MGG-stained · bone marrow smear — 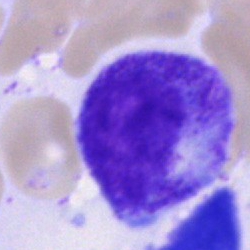Cell at the center identified as a promyelocyte.